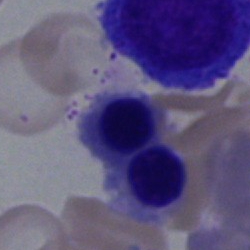Q: Identify the cell.
A: This is an erythroblast.